Brightfield microscopy, 40× oil immersion. Bone marrow aspirate smear
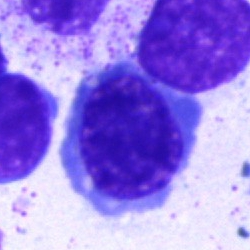

Cell type = nucleated red cell.